Bone marrow smear. Single-cell crop — 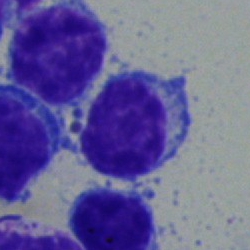
Q: Identify the cell.
A: A lymphocyte.